Bone marrow aspirate smear.
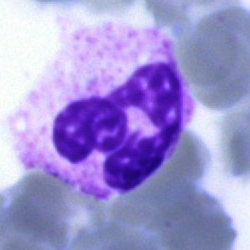

A segmented neutrophil.